Peripheral blood film. May-Grünwald-Giemsa-stained: 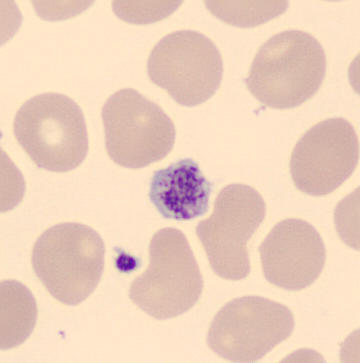 Cell type: thrombocyte.